Bone marrow smear:
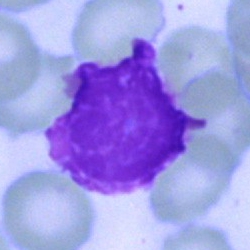
Classification — artefact.